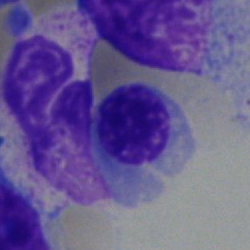Showing a normoblast.